Bone marrow aspirate smear — 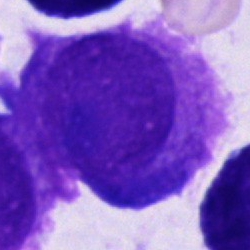
Impression — plasma cell.